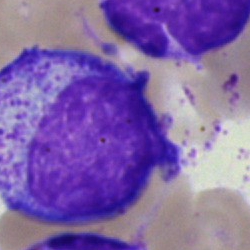
Morphological class = promyelocyte.